Bone marrow aspirate smear: 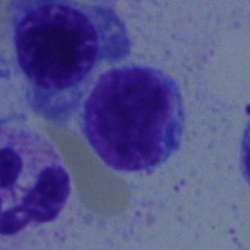

Morphology consistent with a lymphocyte.